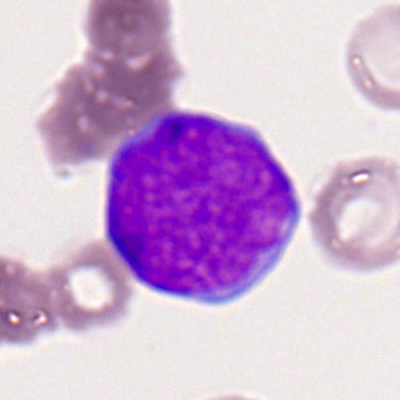 Q: Identify the cell.
A: Myeloblast.